Bone marrow aspirate smear — 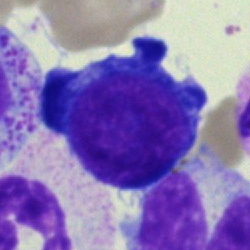

Q: Identify the cell.
A: This is a normoblast.